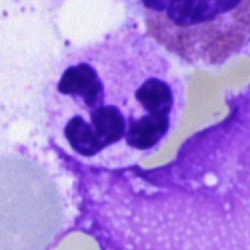

A polymorphonuclear neutrophil.